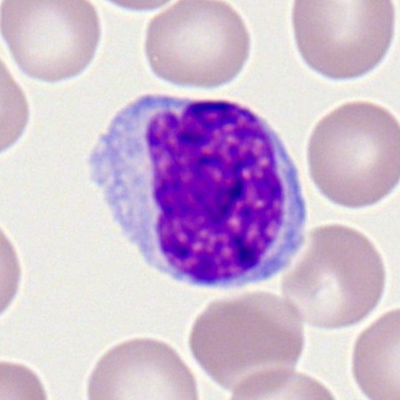The cell shown is a monocyte.